Bone marrow aspirate smear:
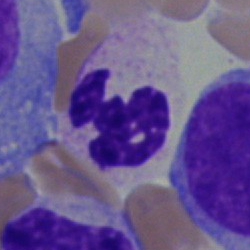 Morphology — polymorphonuclear neutrophil.